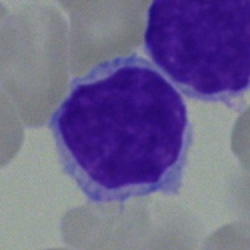

A lymphocyte.